Peripheral blood smear. Romanowsky stain
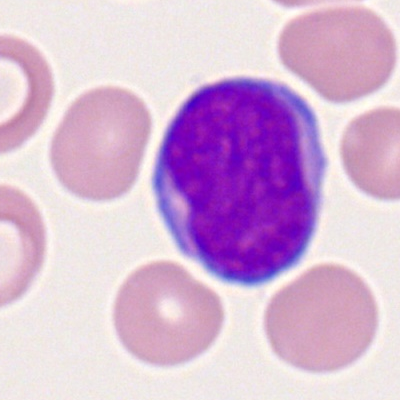
Showing a typical lymphocyte.